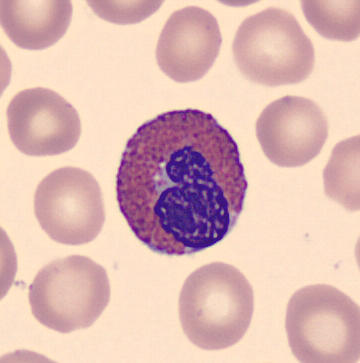 Morphology consistent with an eosinophil.
Image: CellaVision DM96 digital cell image. Peripheral blood smear.